Bone marrow smear.
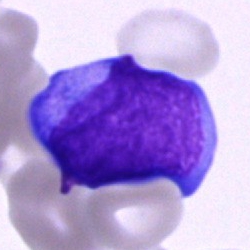Cell = blast.